Bone marrow smear
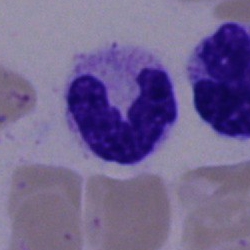

Showing a polymorphonuclear neutrophil.